Cell of interest centered in the field. Bone marrow smear:
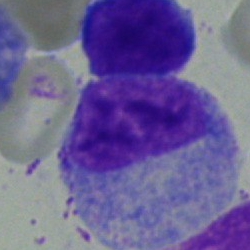

Morphology — myelocyte.